Bone marrow smear
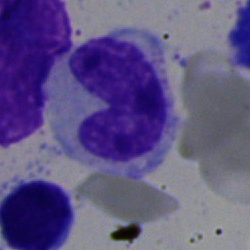 This is a stab cell.